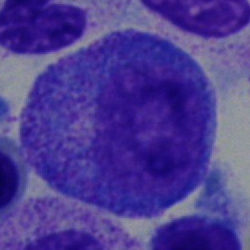Q: What type of cell is this?
A: This is a promyelocyte.